Bone marrow smear
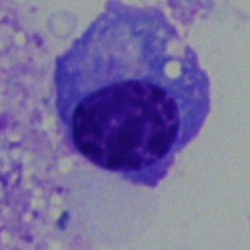 Specimen: bone marrow aspirate smear.
Cell type: plasma cell.
Lineage: lymphoid.